Bone marrow smear. Brightfield, 40× oil-immersion objective:
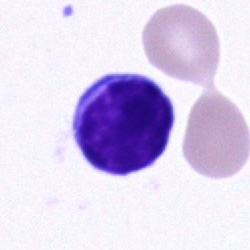Q: Which cell type is shown here?
A: This is a lymphocyte.